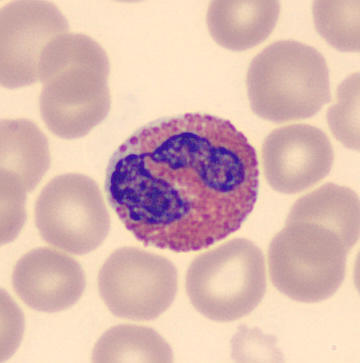Acquisition: Peripheral blood film · 360 by 363 pixels.
Q: What is shown here?
A: This is an eosinophil.